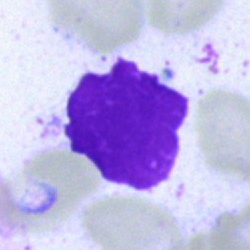
Classification: artifact.